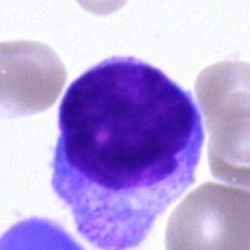
This is an artefact.